Brightfield microscopy, 40× oil immersion · bone marrow smear · May-Grünwald-Giemsa/Pappenheim stain
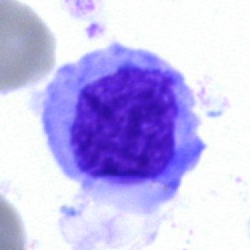Cell at the center identified as an artifact.